Bone marrow aspirate smear:
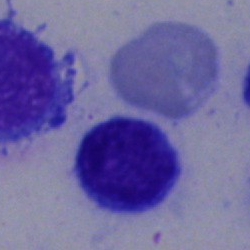
The cell shown is a lymphocyte.